Peripheral blood smear; brightfield, 100× oil-immersion objective
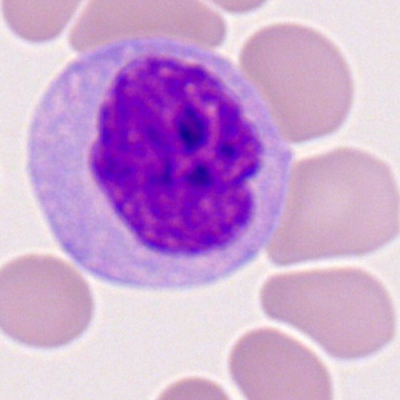

Q: What is the morphological classification of this cell?
A: Monocyte.